Brightfield, 40× oil-immersion objective · bone marrow aspirate smear.
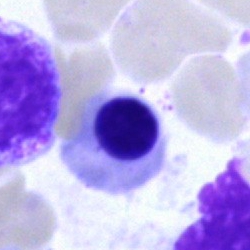Morphological class — erythroblast.